Bone marrow smear. Brightfield, 40× oil-immersion objective — 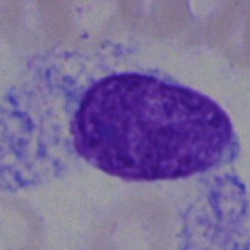
The cell is artefact.